Bone marrow aspirate smear
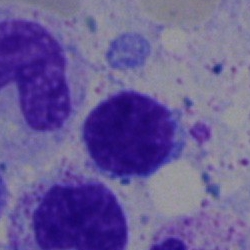Showing a lymphocyte.